Bone marrow smear
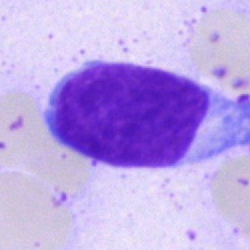

Q: Which cell type is shown here?
A: It is a blast.